Bone marrow smear. 250×250 px: 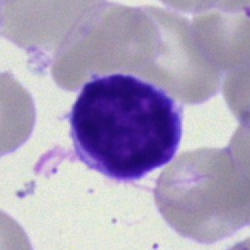 Q: What type of cell is this?
A: A lymphocyte.